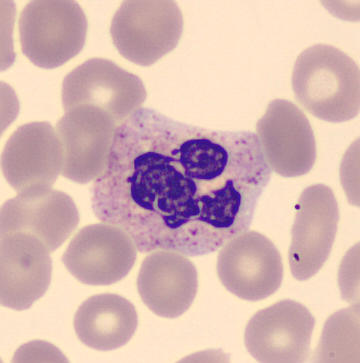 Cell type — segmented neutrophil.